400 by 400 pixels; single-cell crop; peripheral blood smear — 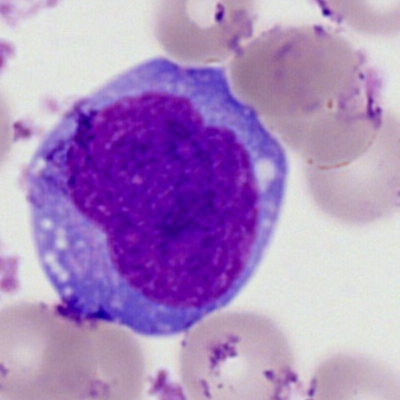Specimen: peripheral blood film.
Cell type: myeloid blast.